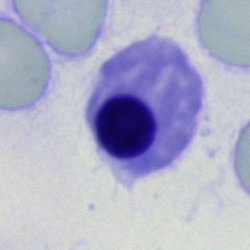 Cell type: nucleated red blood cell.